Image size 250×250. Cropped around one cell. Bone marrow aspirate smear:
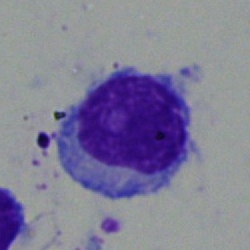

Cell type — lymphocyte.